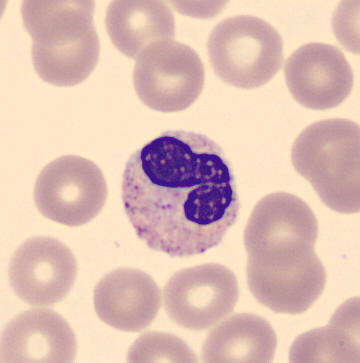 The morphological class is stab cell.
Peripheral blood film.